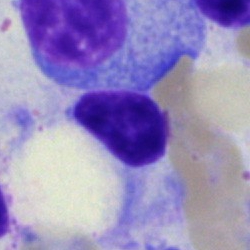
Cell at the center identified as a lymphocyte.